Cropped around one cell; MGG-stained; bone marrow smear.
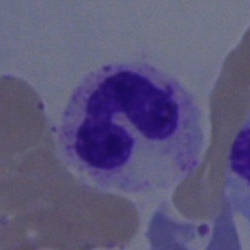 {"cell_type": "segmented neutrophil", "lineage": "myeloid"}